May-Grünwald-Giemsa/Pappenheim stain; bone marrow smear — 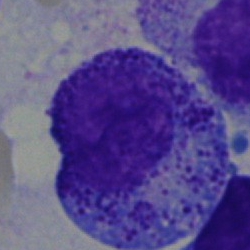
{"cell_type": "promyelocyte"}